40× objective, oil immersion. Bone marrow aspirate smear
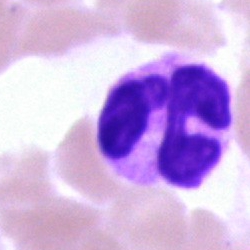

Morphology → neutrophil (segmented).